Bone marrow smear:
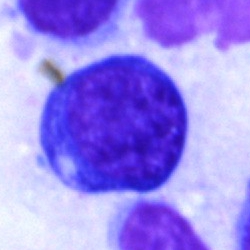

The cell is nucleated red cell.